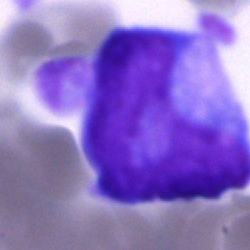 A blast cell on a bone marrow smear.